Bone marrow aspirate smear. May-Grünwald-Giemsa/Pappenheim stain.
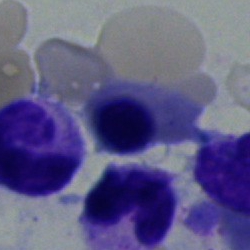
Specimen: bone marrow aspirate smear.
Morphological class: nucleated red blood cell.